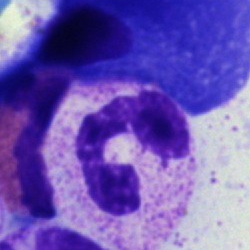 Cell at the center identified as a polymorphonuclear neutrophil.